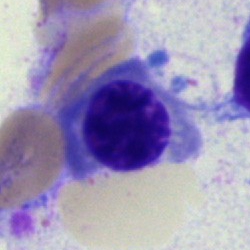A nucleated red blood cell.